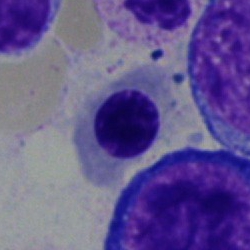
Showing a normoblast.